Peripheral blood film: 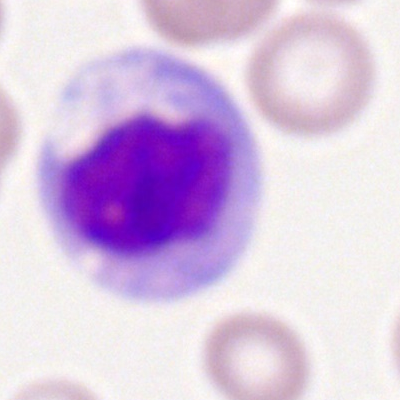The cell type is monocyte.